Bone marrow aspirate smear — 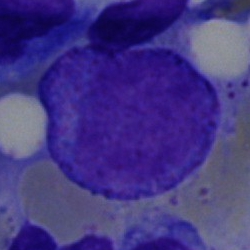 Q: Identify the cell.
A: This is a progranulocyte.